Image size 250×250; bone marrow smear — 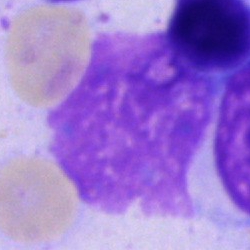
Artefact.